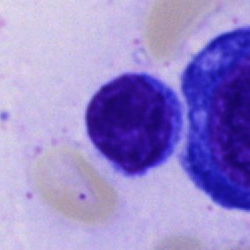Q: Which cell type is shown here?
A: It is a lymphocyte.